Cropped around one cell · bone marrow aspirate smear · brightfield microscopy, 40× oil immersion:
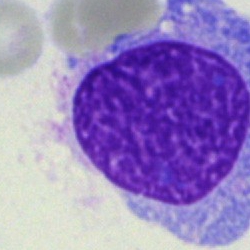 Cell type: blast.